Bone marrow aspirate smear.
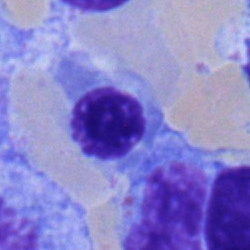 Showing a normoblast.